Bone marrow aspirate smear; 40× oil immersion; 250 by 250 pixels:
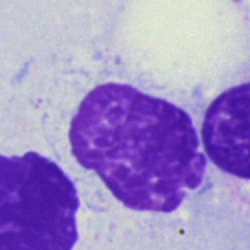 Cell = artifact.